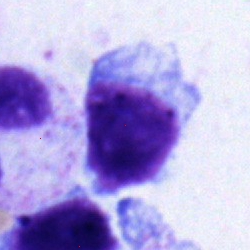A lymphocyte.